250 by 250 pixels · 40× oil immersion · bone marrow smear.
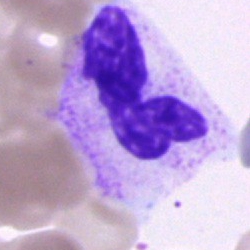 Q: What type of cell is this?
A: It is a band-form neutrophil.